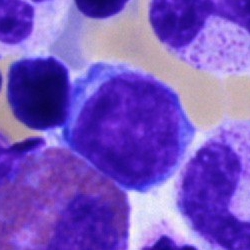

Q: What is shown here?
A: This is a lymphocyte.